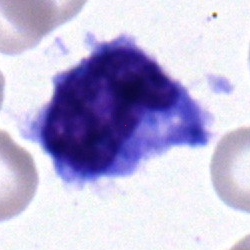Showing a lymphocyte.